Bone marrow aspirate smear · Pappenheim-stained · 40× oil immersion
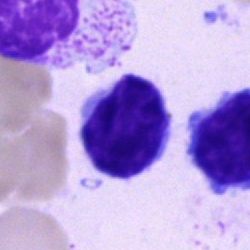

Specimen: bone marrow smear.
Morphological class: lymphocyte.